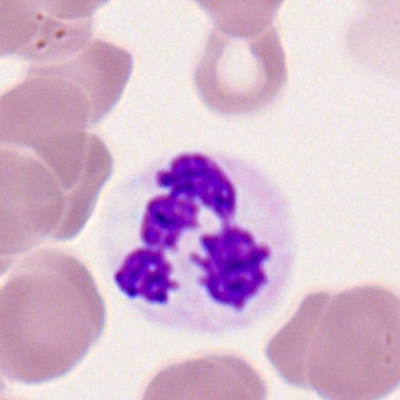

Polymorphonuclear neutrophil.